Peripheral blood smear.
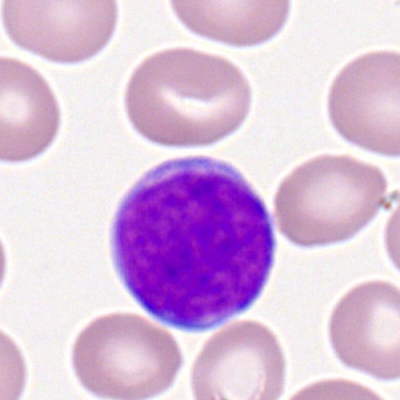
Q: Which cell type is shown here?
A: It is a myeloid blast.